Bone marrow aspirate smear.
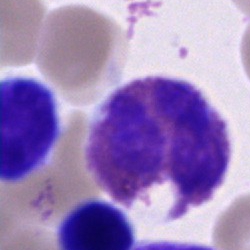 The cell shown is an eosinophilic granulocyte.